Bone marrow aspirate smear.
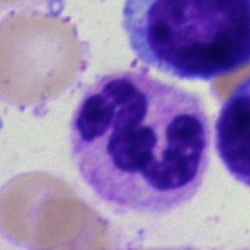
Impression — segmented neutrophil.